400×400 px. Peripheral blood film:
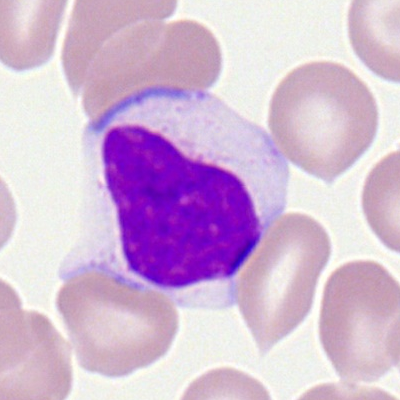Cell type: lymphocyte.